Bone marrow smear · field centered on one cell.
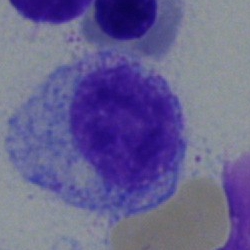

Q: What is shown here?
A: Myelocyte.